400×400; peripheral blood film:
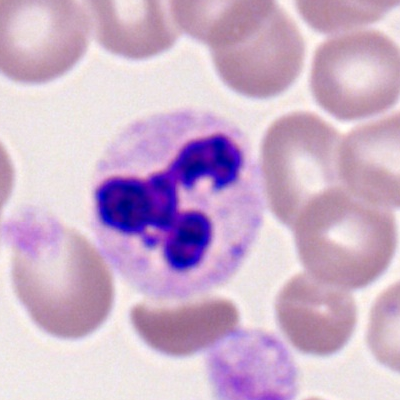Morphological class — neutrophil (segmented).